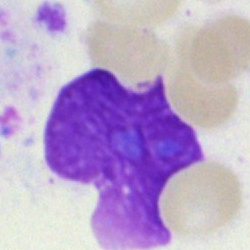

Cell — artifact.